Bone marrow smear; image size 250×250.
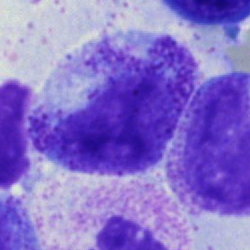
The cell is myelocyte.